Pappenheim-stained · bone marrow smear: 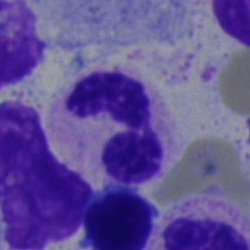

Classification: segmented neutrophil.